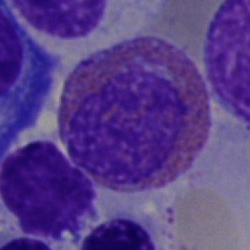
Q: Identify the cell.
A: Eosinophil.